Bone marrow aspirate smear:
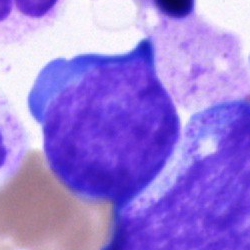

Cell at the center identified as a pronormoblast.